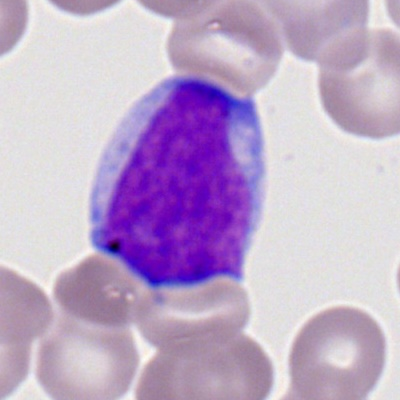 Myeloblast.